Bone marrow smear · 250×250 — 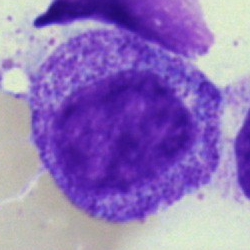 {"cell_type": "promyelocyte", "lineage": "myeloid"}